Cropped around one cell · bone marrow aspirate smear · May-Grünwald-Giemsa/Pappenheim stain:
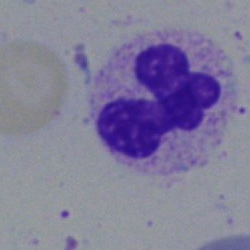
Morphology consistent with a polymorphonuclear neutrophil.